Bone marrow smear: 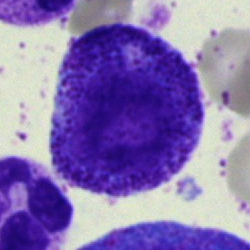

Specimen: bone marrow smear.
Cell type: promyelocyte.